May-Grünwald-Giemsa/Pappenheim stain; bone marrow smear; image size 250×250:
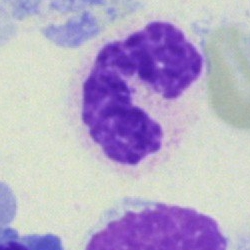
The classification is polymorphonuclear neutrophil.